Peripheral blood smear.
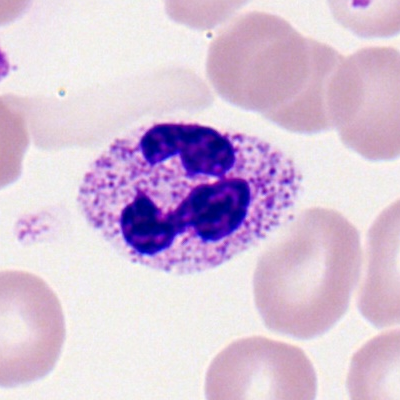
Q: Identify the cell.
A: A segmented neutrophil.